Pappenheim-stained · bone marrow smear:
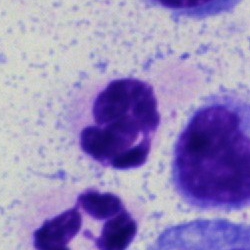
A polymorphonuclear neutrophil.